Peripheral blood film
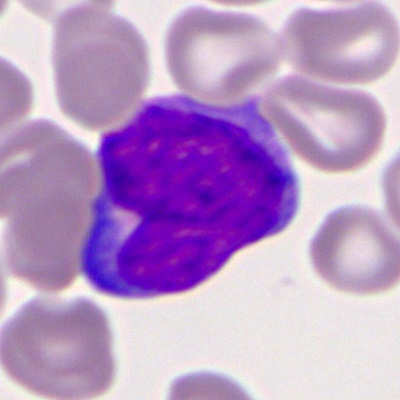Morphology consistent with a myeloid blast.